Bone marrow aspirate smear.
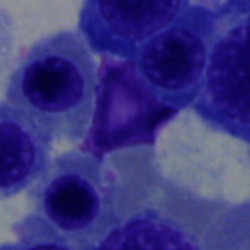

The cell shown is an erythroblast.